Bone marrow aspirate smear:
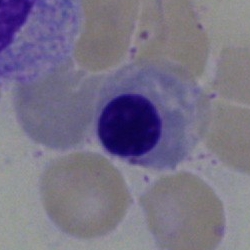
Cell — erythroblast.